Bone marrow smear. Brightfield, 40× oil-immersion objective:
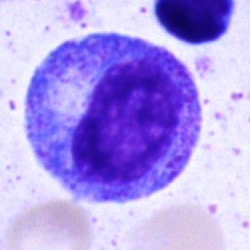 Specimen: bone marrow smear.
Cell: progranulocyte.
Lineage: myeloid.